Bone marrow aspirate smear: 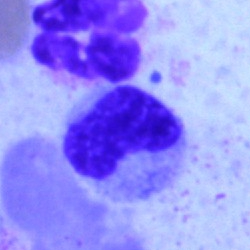

Impression → band-form neutrophil.